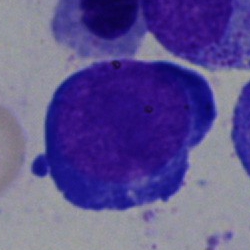Cell: normoblast.